Bone marrow aspirate smear: 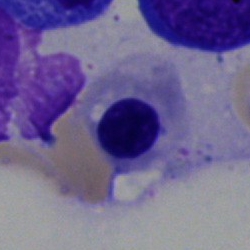 Showing a nucleated red blood cell.